Bone marrow smear
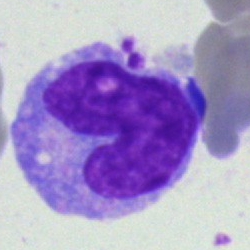

Cell type — monocyte.